Brightfield microscopy, 40× oil immersion · cell of interest centered in the field · bone marrow aspirate smear — 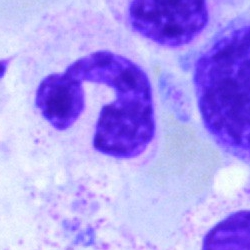
Classification — segmented neutrophil.